Bone marrow aspirate smear; MGG-stained:
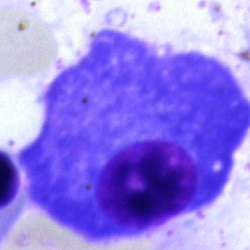

Cell — plasma cell.